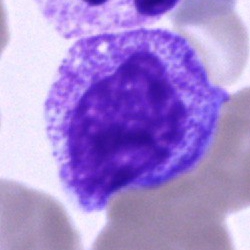 Classification — myelocyte.